250 by 250 pixels. Bone marrow aspirate smear. Cropped around one cell.
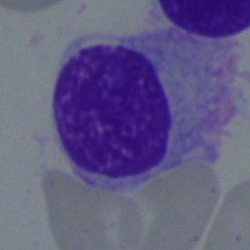 Specimen: bone marrow smear.
Cell: plasmacyte.
Lineage: lymphoid.